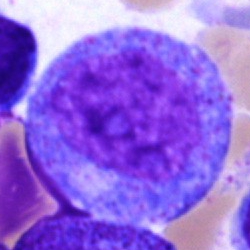Q: Which cell type is shown here?
A: A progranulocyte.